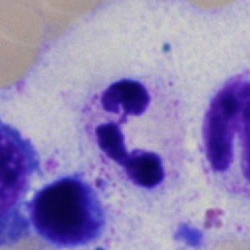
The classification is polymorphonuclear neutrophil.